Bone marrow smear. May-Grünwald-Giemsa/Pappenheim stain. Brightfield, 40× oil-immersion objective:
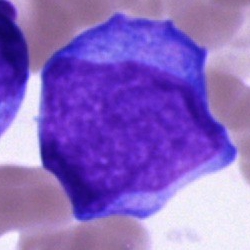 This is a blast.